Pappenheim-stained. Brightfield microscopy, 40× oil immersion. Bone marrow smear: 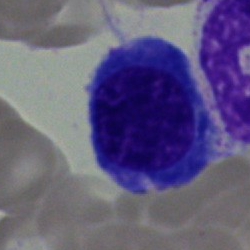 This is a nucleated red blood cell.